Bone marrow smear; May-Grünwald-Giemsa stain; 40× objective, oil immersion.
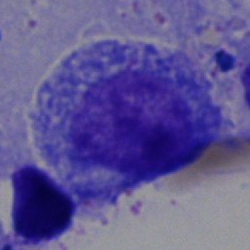Showing a progranulocyte.